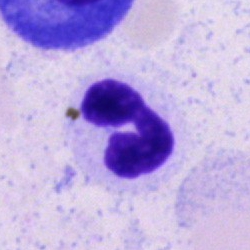
Single-cell crop from a bone marrow smear: segmented neutrophil.